Bone marrow aspirate smear · brightfield microscopy, 40× oil immersion — 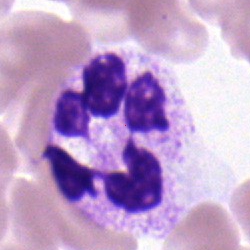 Cell = segmented neutrophil.